Bone marrow aspirate smear:
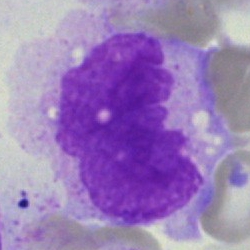
Impression → monocyte.